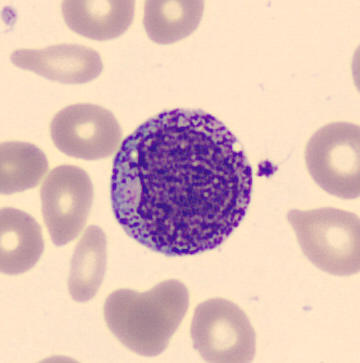
This is a progranulocyte. Preparation: Peripheral blood film. Cropped around one cell.